Bone marrow aspirate smear
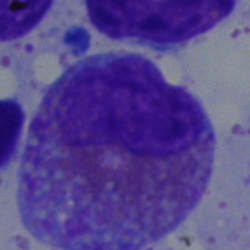

The cell shown is an eosinophil.